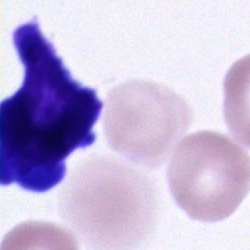Cell: unidentifiable cell.